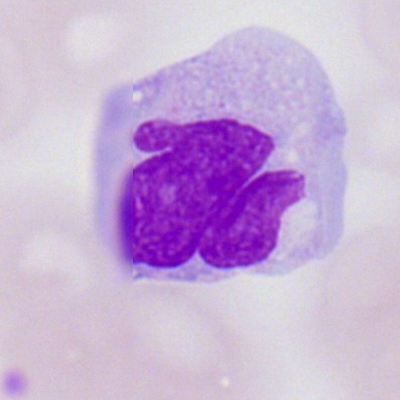
Q: What is shown here?
A: Monocyte.